Bone marrow aspirate smear — 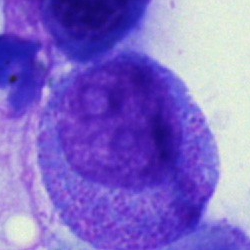 Morphology → progranulocyte.